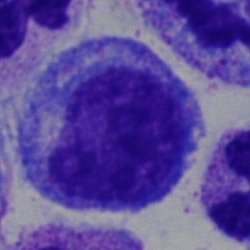 A progranulocyte.